Bone marrow aspirate smear:
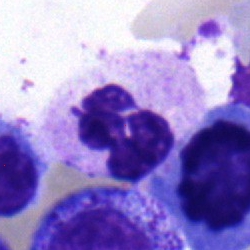 Morphological class: polymorphonuclear neutrophil.